Peripheral blood film.
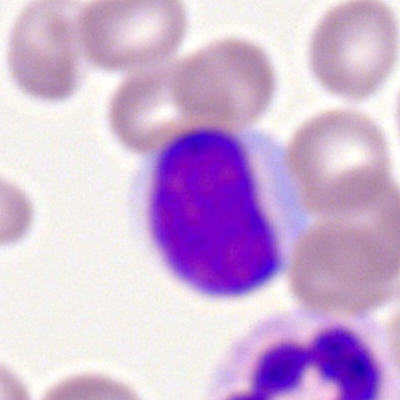

Morphology — lymphocyte.